Bone marrow smear
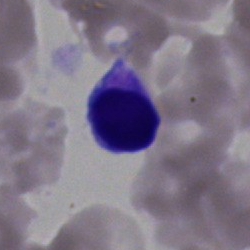

The cell shown is a lymphocyte.